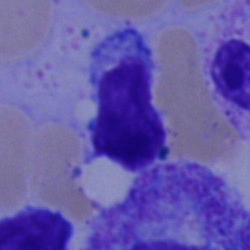

Showing a lymphocyte.